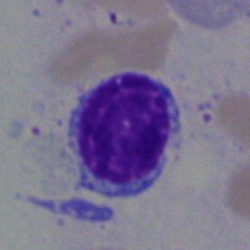
Cell type: lymphocyte.